Bone marrow aspirate smear; May-Grünwald-Giemsa stain: 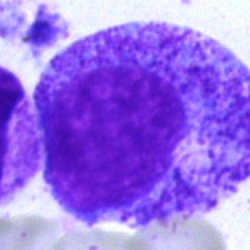

Classification = promyelocyte.